Peripheral blood smear.
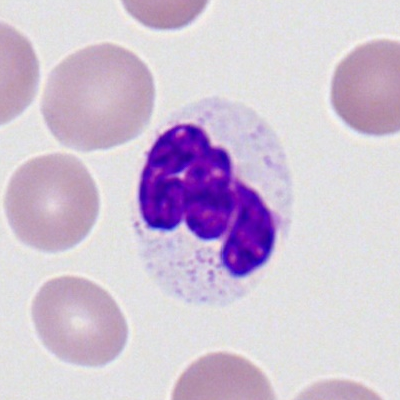

Q: Identify the cell.
A: It is a neutrophil (segmented).